40× oil immersion; bone marrow smear.
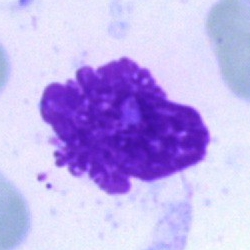
{"cell_type": "artefact"}